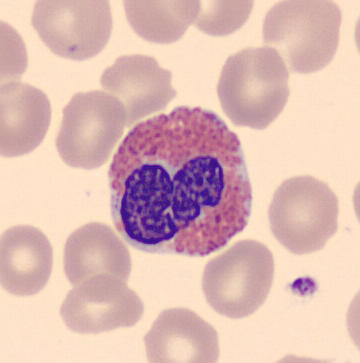Field centered on one cell · peripheral blood film · image size 360×363.
Cell at the center identified as an eosinophil.